Bone marrow aspirate smear.
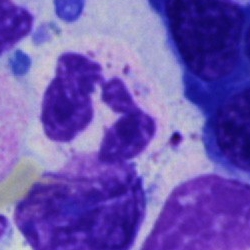Morphology — polymorphonuclear neutrophil.